Bone marrow aspirate smear · cell of interest centered in the field:
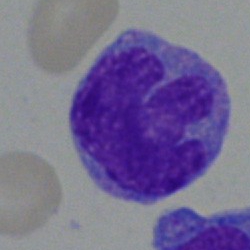Specimen: bone marrow aspirate smear.
Cell type: monocyte.
Lineage: myeloid.